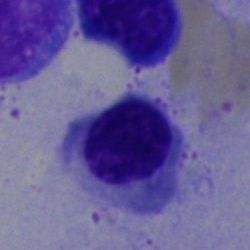Showing a normoblast.